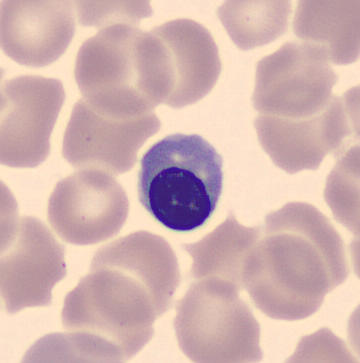

Morphology consistent with an erythroblast.